Bone marrow smear
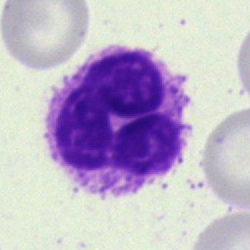

{"cell_type": "segmented neutrophil", "lineage": "myeloid"}